Bone marrow aspirate smear: 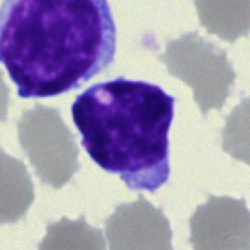
Lymphocyte.